Bone marrow smear: 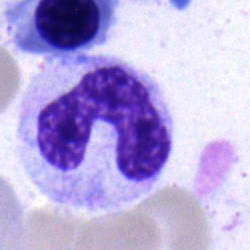
Cell type = neutrophil (band).